Bone marrow smear. Single-cell crop. 40× oil immersion.
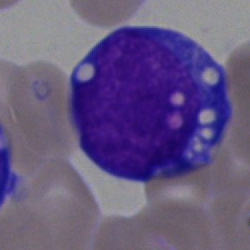

Morphology consistent with a blast.